Bone marrow aspirate smear.
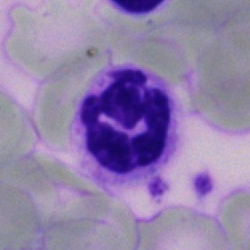

Cell type: neutrophil (segmented).